Bone marrow aspirate smear:
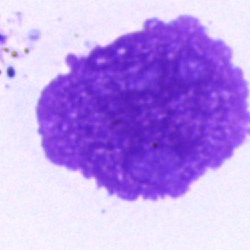

Cell type — artefact.